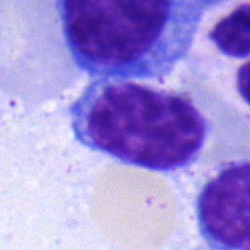

Specimen: bone marrow smear.
Cell: lymphocyte.